Bone marrow smear. 40× objective, oil immersion: 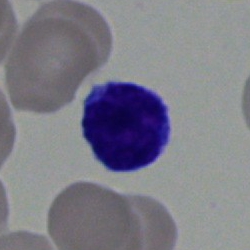Specimen: bone marrow smear.
Cell type: lymphocyte.
Lineage: lymphoid.